Bone marrow smear. May-Grünwald-Giemsa stain. Single-cell crop.
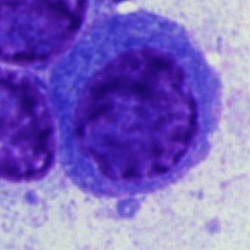Morphology consistent with a plasma cell.